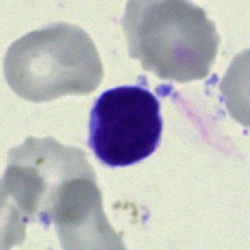 The cell shown is a lymphocyte.